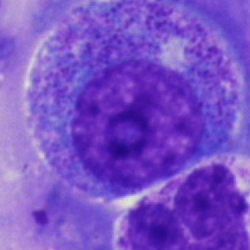

Cell at the center identified as a promyelocyte.